Bone marrow aspirate smear · field centered on one cell · 40× objective, oil immersion
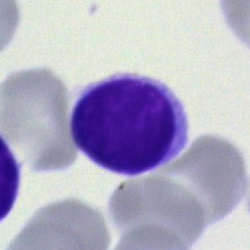
This is a lymphocyte.